Bone marrow smear:
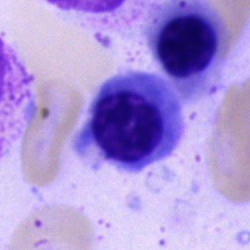 This is an erythroblast.